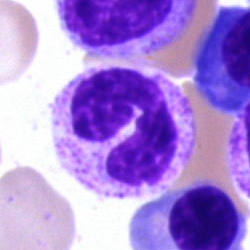Morphology → neutrophil (segmented).